Bone marrow aspirate smear
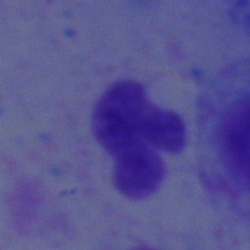 Morphology — polymorphonuclear neutrophil.